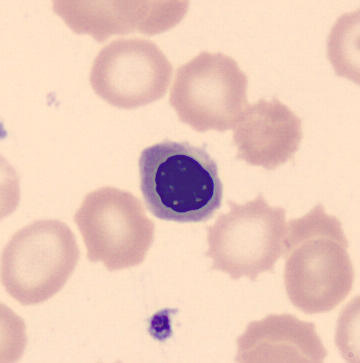 The cell is erythroblast.